Cropped around one cell. Bone marrow aspirate smear. Pappenheim-stained:
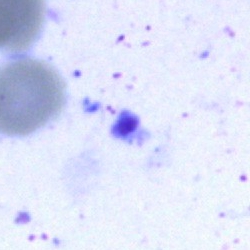
Q: What is shown here?
A: It is an artifact.